250×250; Pappenheim-stained; bone marrow aspirate smear — 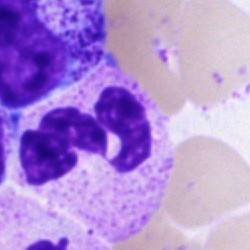 {"cell_type": "polymorphonuclear neutrophil", "lineage": "myeloid"}